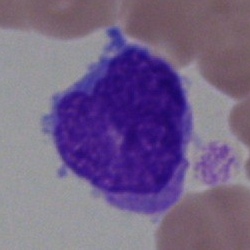
Specimen: bone marrow aspirate smear.
Classification: monocyte.